Bone marrow smear:
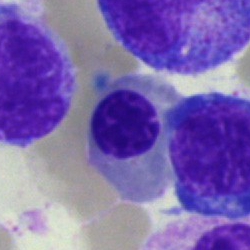
Morphology — nucleated red cell.